Brightfield microscopy, 40× oil immersion · bone marrow smear:
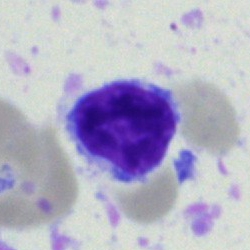Cell type — lymphocyte.